Bone marrow smear; 40× oil immersion
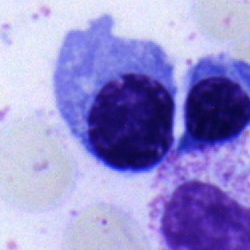

A normoblast.